Pappenheim-stained · bone marrow smear: 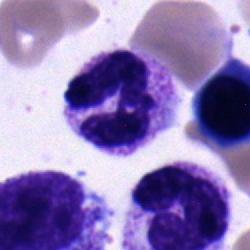
Cell at the center identified as a neutrophil (band).